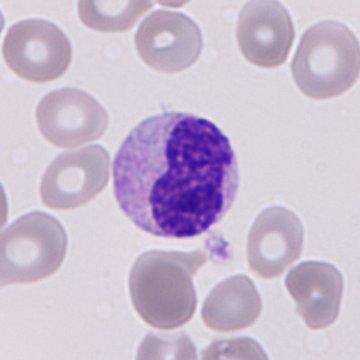

Morphology — immature granulocyte (promyelocyte, myelocyte or metamyelocyte).